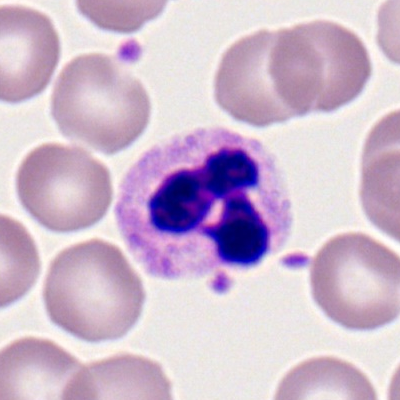Specimen: peripheral blood smear.
Classification: segmented neutrophil.
Lineage: myeloid.